Cell of interest centered in the field. Bone marrow aspirate smear. 40× objective, oil immersion: 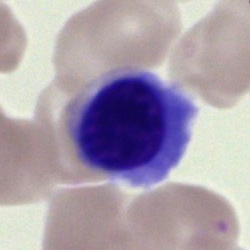 A nucleated red cell.